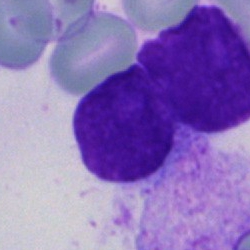 Q: What is shown here?
A: It is an artefact.